Bone marrow aspirate smear; May-Grünwald-Giemsa stain:
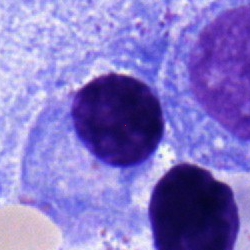 Classification: nucleated red cell.